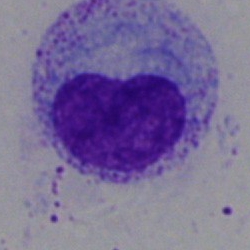

Promyelocyte.